Bone marrow aspirate smear.
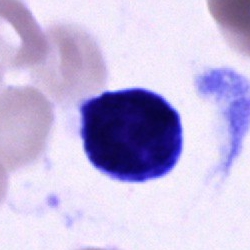
Morphology consistent with an unidentifiable cell.